Bone marrow smear.
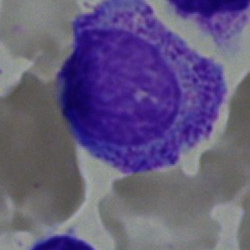

Q: What cell is this?
A: It is a myelocyte.